Bone marrow smear · 250×250 px:
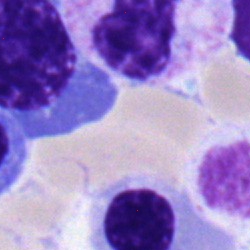
Q: Which cell type is shown here?
A: This is a neutrophil (segmented).